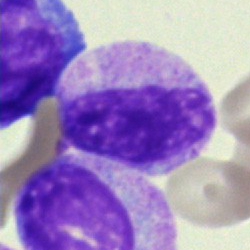
Cell type = myelocyte.